Bone marrow smear
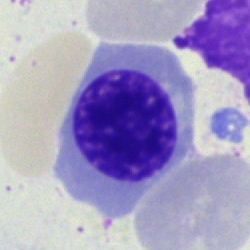 Morphology → nucleated red cell.